Bone marrow smear:
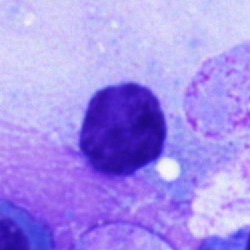Q: What cell is this?
A: It is a lymphocyte.